Bone marrow smear — 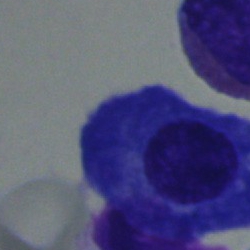Morphology → plasma cell.